Bone marrow aspirate smear:
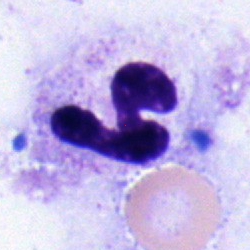 Q: Identify the cell.
A: Polymorphonuclear neutrophil.